Bone marrow aspirate smear: 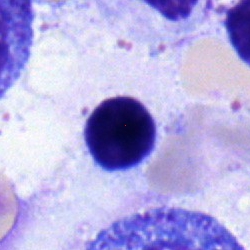 This is a lymphocyte.